Romanowsky-type stain. Peripheral blood smear. 100× oil immersion, 14.14 px/µm — 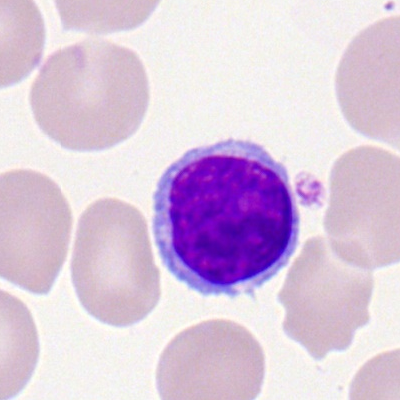Cell: typical lymphocyte.